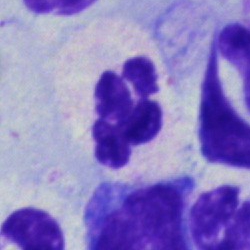Morphology → polymorphonuclear neutrophil.